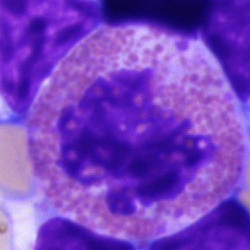 Cell: eosinophilic granulocyte.